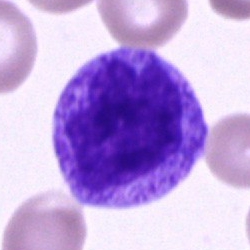{"cell_type": "progranulocyte", "lineage": "myeloid"}